Bone marrow aspirate smear.
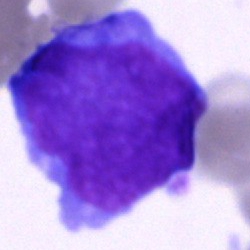
Q: What is the morphological classification of this cell?
A: This is a blast.